Cell of interest centered in the field; bone marrow aspirate smear — 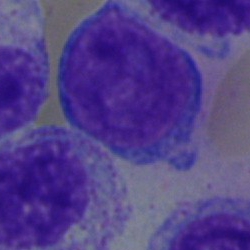 Q: What is the morphological classification of this cell?
A: It is a blast cell.